Romanowsky-stained. Peripheral blood film:
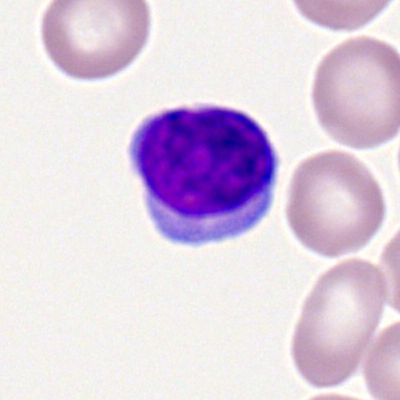{"cell_type": "lymphocyte"}